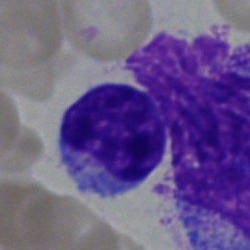

Q: What cell is this?
A: A lymphocyte.